Bone marrow smear — 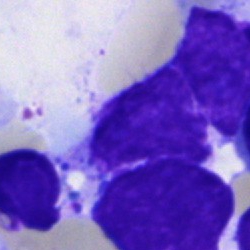 An artifact.